May-Grünwald-Giemsa/Pappenheim stain · bone marrow aspirate smear: 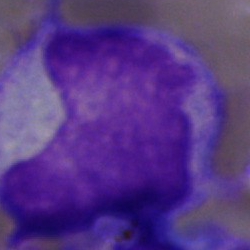Classification = artifact.